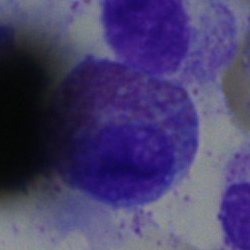

Bone marrow smear showing an eosinophilic granulocyte.